Bone marrow aspirate smear
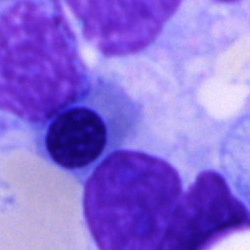
{"cell_type": "nucleated red cell", "lineage": "erythroid"}